Bone marrow aspirate smear:
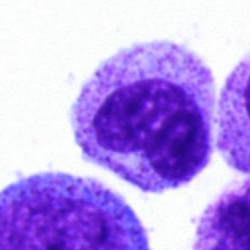 The morphological class is metamyelocyte.